Bone marrow smear
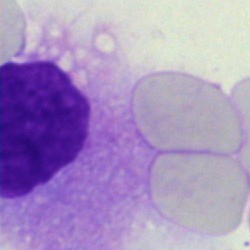 Specimen: bone marrow aspirate smear.
Cell: artifact.